Bone marrow aspirate smear · brightfield microscopy, 40× oil immersion · MGG-stained.
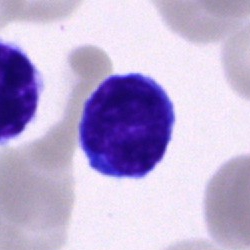 A lymphocyte.